Bone marrow smear; Pappenheim-stained:
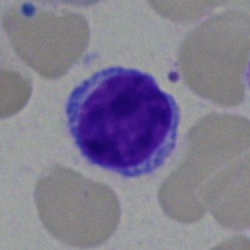

Q: What cell is this?
A: It is a lymphocyte.